Bone marrow aspirate smear:
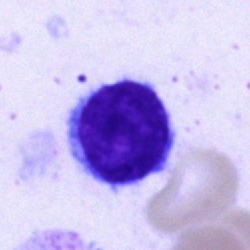

Morphology consistent with a plasma cell.